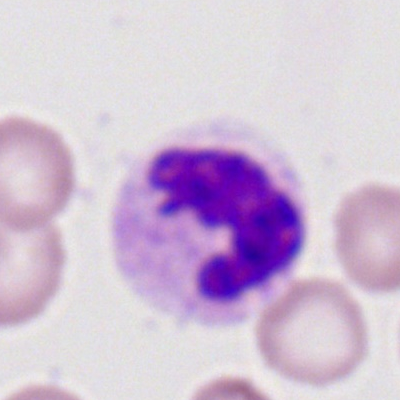
Specimen: peripheral blood smear.
Morphological class: neutrophil (segmented).
Lineage: myeloid.